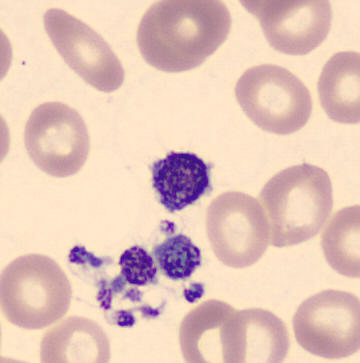

Acquisition: May Grünwald-Giemsa stain · peripheral blood smear.

Cell type — platelet.